Bone marrow smear: 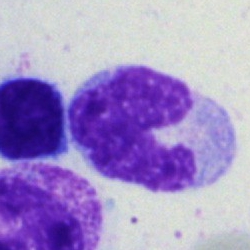

Q: Identify the cell.
A: Monocyte.